Bone marrow aspirate smear; single-cell crop:
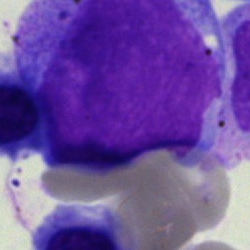Cell type = blast.